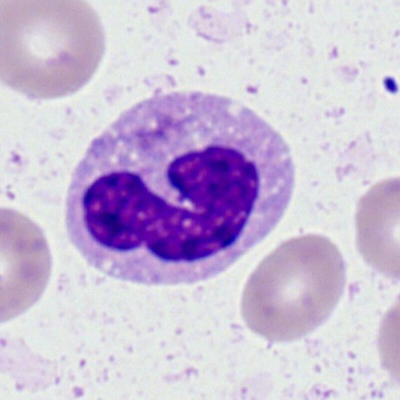
Morphological class — neutrophil (segmented).